40× objective, oil immersion; bone marrow aspirate smear; May-Grünwald-Giemsa stain: 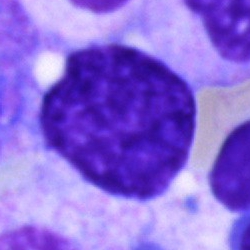
An artifact.